Bone marrow aspirate smear:
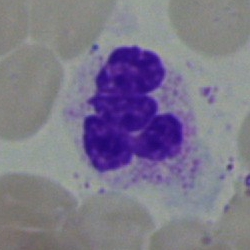Q: What type of cell is this?
A: This is a neutrophil (segmented).